Bone marrow smear:
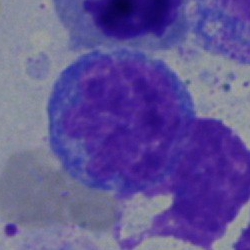 Cell type: monocyte.